Bone marrow aspirate smear; image size 250×250: 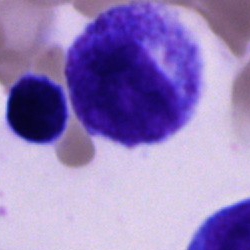

Cell — promyelocyte.